Bone marrow smear: 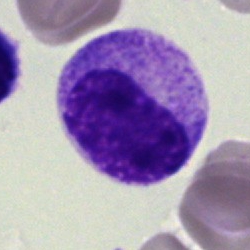

Showing a myelocyte.